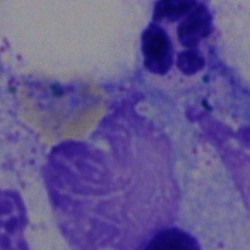

Bone marrow aspirate smear, cell at the center — artefact.